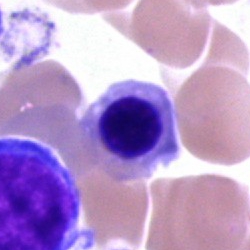Morphology — nucleated red cell.